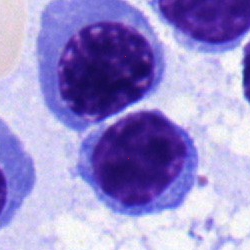

An erythroblast on a bone marrow smear.